Bone marrow smear
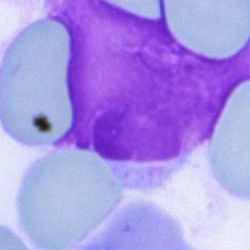

The cell shown is an artifact.